Bone marrow smear:
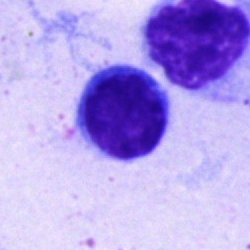

Morphology consistent with a lymphocyte.